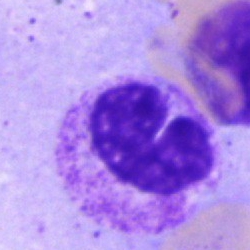Band neutrophil.